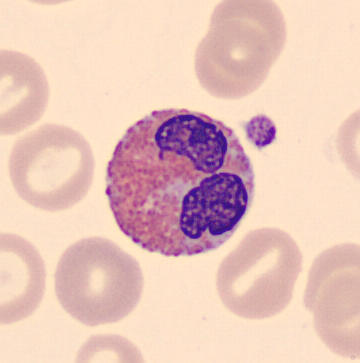
Q: Identify the cell.
A: Eosinophil.